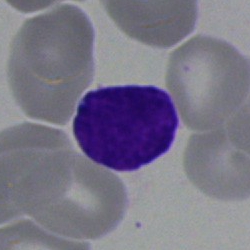

Morphological class = lymphocyte.